Bone marrow aspirate smear. 250×250 px. Brightfield, 40× oil-immersion objective — 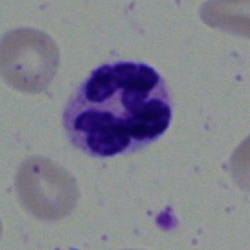 Q: What is shown here?
A: Neutrophil (segmented).